Bone marrow smear — 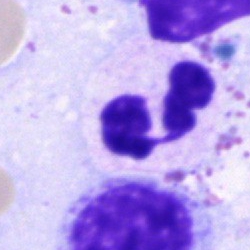
Classification: segmented neutrophil.